250 by 250 pixels. Bone marrow smear: 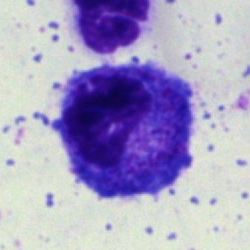
Cell type: promyelocyte.